Bone marrow smear:
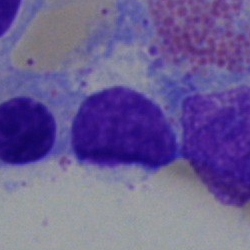
{"cell_type": "artifact"}